Bone marrow smear: 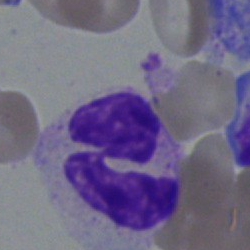A neutrophil (segmented).